Bone marrow smear; 250×250 px: 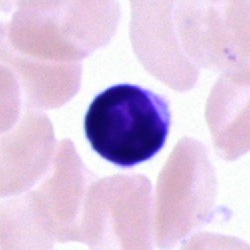

A lymphocyte.